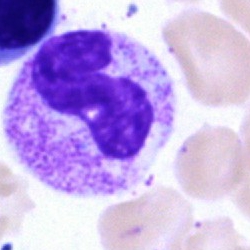
Cell = neutrophil (segmented).